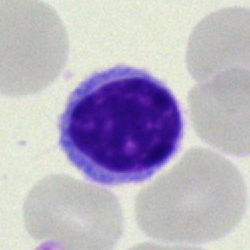 Bone marrow aspirate smear, cell at the center — lymphocyte.